Bone marrow smear:
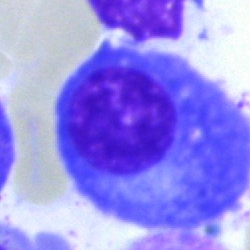 {"cell_type": "plasmacyte", "lineage": "lymphoid"}